Bone marrow aspirate smear: 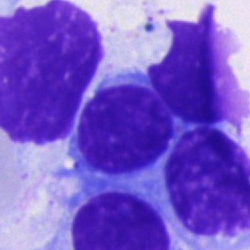
Q: Which cell type is shown here?
A: A lymphocyte.